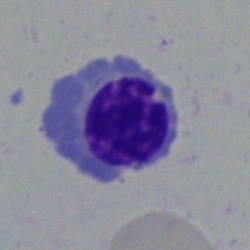Specimen: bone marrow aspirate smear.
Morphological class: nucleated red blood cell.